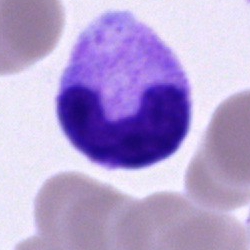

The morphological class is stab cell.